Single-cell crop. Bone marrow smear. 40× oil immersion.
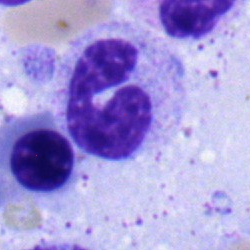Morphology — neutrophil (band).